Bone marrow smear.
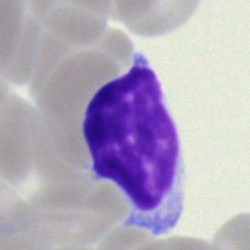 The classification is lymphocyte.